Single-cell crop; Pappenheim-stained; bone marrow smear
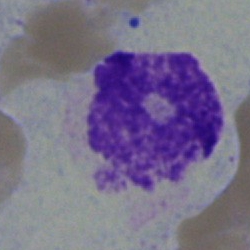

Cell type: polymorphonuclear neutrophil.